Bone marrow smear. MGG-stained: 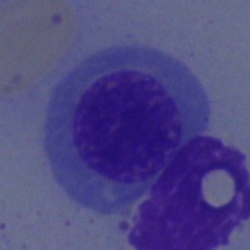 Classification = normoblast.